Bone marrow smear · Pappenheim-stained: 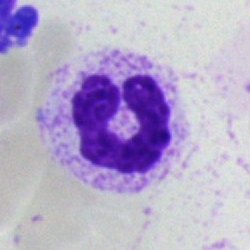 A polymorphonuclear neutrophil.